Romanowsky-stained; 400 by 400 pixels; peripheral blood film.
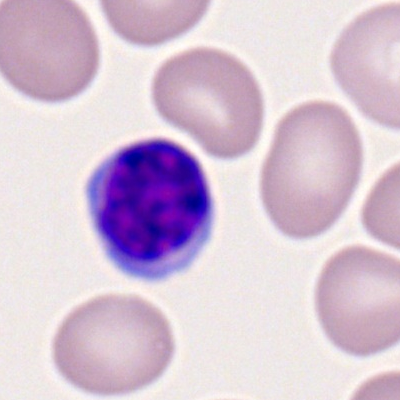
Q: What is shown here?
A: Lymphocyte.